Peripheral blood smear: 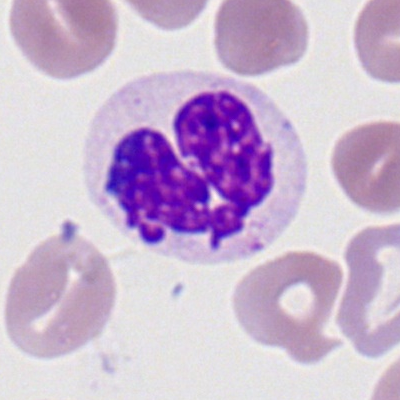

The cell type is segmented neutrophil.